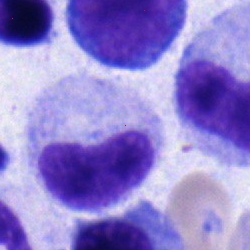
Cell = metamyelocyte.